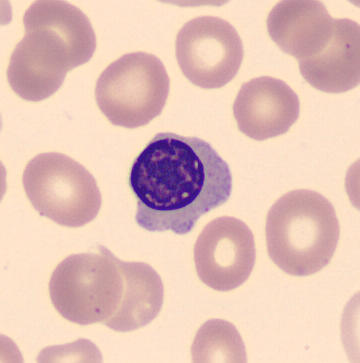Acquisition: Peripheral blood film; single-cell crop; MGG-stained.
The cell type is nucleated red blood cell.